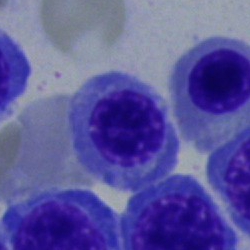
An erythroblast.